Bone marrow smear · brightfield microscopy, 40× oil immersion: 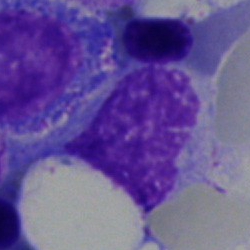
Cell — unidentifiable cell.